Bone marrow smear.
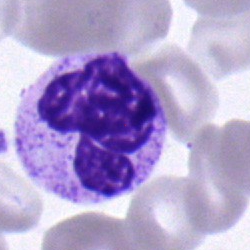
Q: Identify the cell.
A: Band-form neutrophil.